Bone marrow aspirate smear
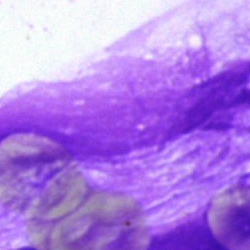{"cell_type": "artefact"}